Bone marrow smear. May-Grünwald-Giemsa stain — 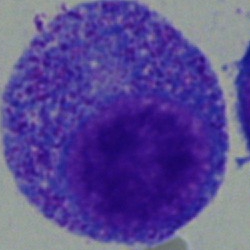

Showing a promyelocyte.